Peripheral blood smear.
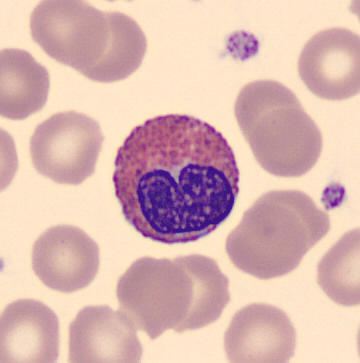The cell is eosinophilic granulocyte.